250×250 · brightfield microscopy, 40× oil immersion · bone marrow smear: 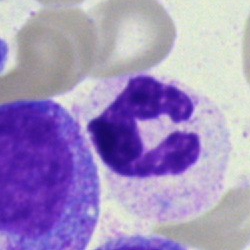Classification — polymorphonuclear neutrophil.